100× oil immersion. Peripheral blood smear
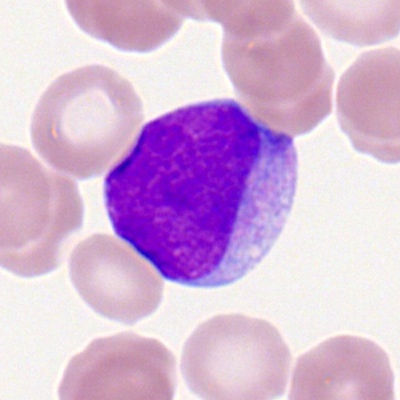

The cell shown is a myeloblast.